Bone marrow aspirate smear; 250 by 250 pixels:
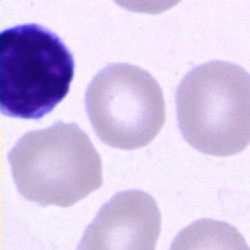Lymphocyte.